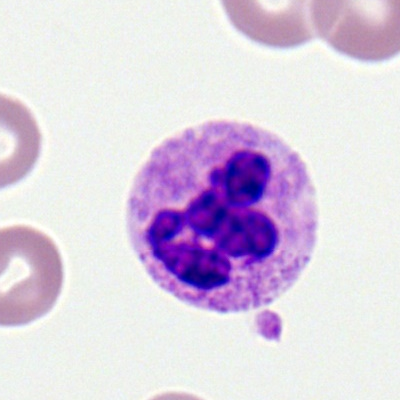 Q: Identify the cell.
A: A polymorphonuclear neutrophil.